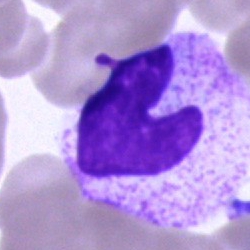

Classification: stab cell.